Bone marrow smear
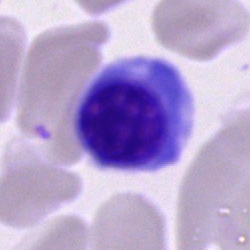
{"cell_type": "nucleated red cell", "lineage": "erythroid"}